Brightfield, 40× oil-immersion objective; bone marrow smear: 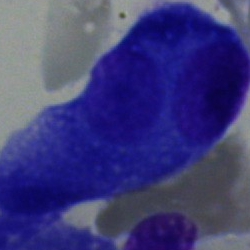Cell: plasma cell.